Bone marrow smear: 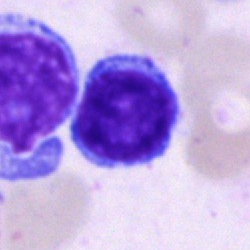 Cell type — lymphocyte.